Image size 250×250 · bone marrow aspirate smear · 40× objective, oil immersion.
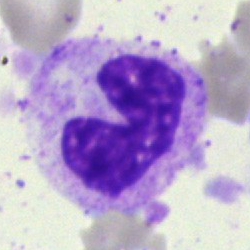 Q: What type of cell is this?
A: Stab cell.